Peripheral blood film
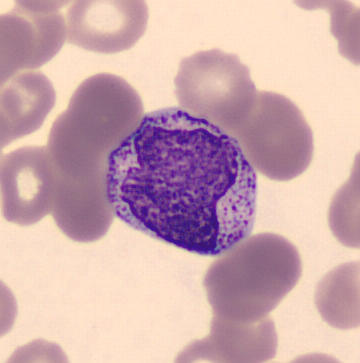Specimen: peripheral blood smear.
Classification: myelocyte.